Cropped around one cell; 40× objective, oil immersion; bone marrow aspirate smear: 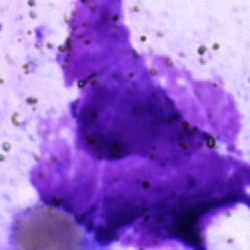 This is an artefact.